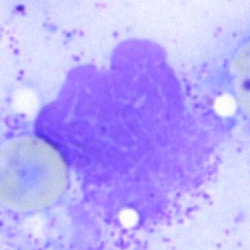 An artifact.